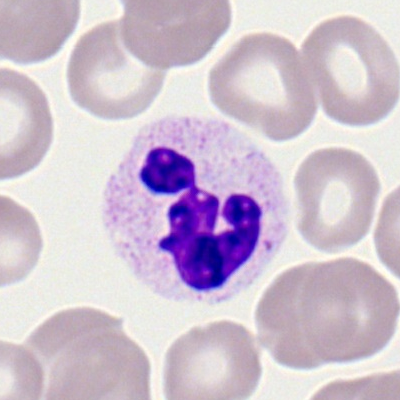

{"cell_type": "neutrophil (segmented)", "lineage": "myeloid"}